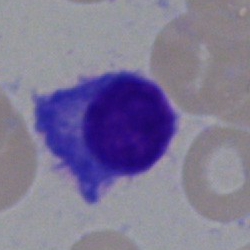

A plasma cell.